Peripheral blood smear:
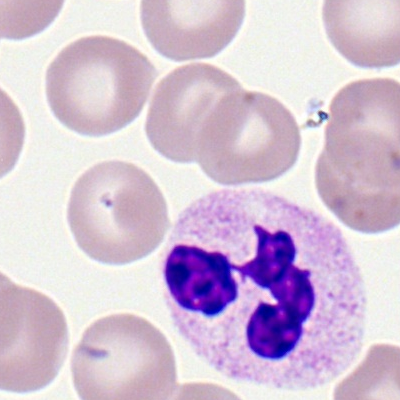
Cell type = segmented neutrophil.